Image size 250×250 · bone marrow aspirate smear · Pappenheim-stained — 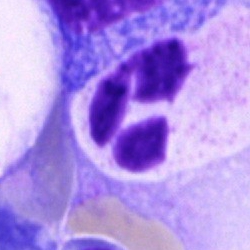Showing a neutrophil (segmented).